Bone marrow aspirate smear. Brightfield, 40× oil-immersion objective — 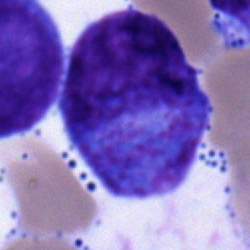
{"cell_type": "blast"}